Brightfield, 40× oil-immersion objective · field centered on one cell · bone marrow aspirate smear: 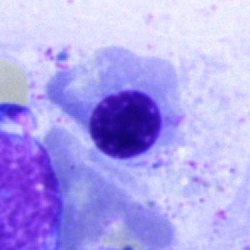 Morphological class: erythroblast.